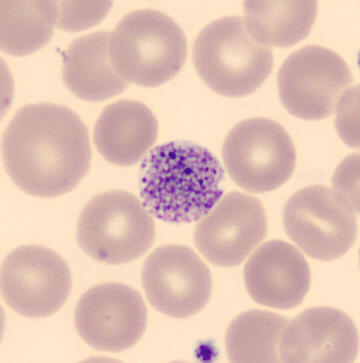 The classification is platelet (thrombocyte). Peripheral blood film. Image size 360×363.